Bone marrow aspirate smear: 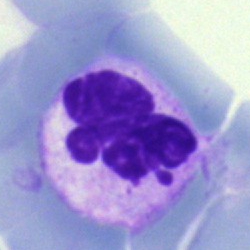

Morphology consistent with a polymorphonuclear neutrophil.